MGG-stained · cell of interest centered in the field · bone marrow aspirate smear: 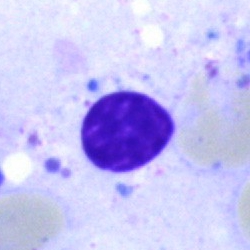 Artefact.